Pappenheim-stained · 40× oil immersion · bone marrow smear — 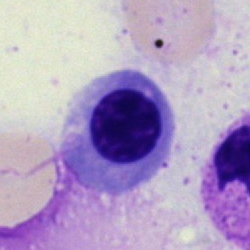{"cell_type": "nucleated red blood cell"}